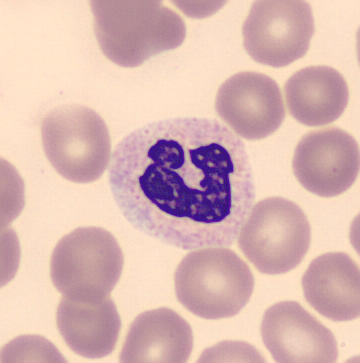Preparation: Peripheral blood film.
Q: What cell is this?
A: It is a polymorphonuclear neutrophil.